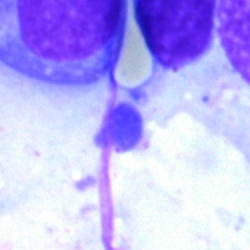

Q: What is shown here?
A: This is an artefact.